Image size 250×250; bone marrow smear.
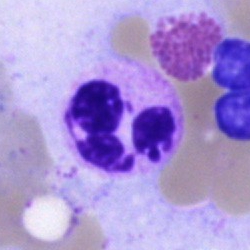
A neutrophil (segmented).